May-Grünwald-Giemsa/Pappenheim stain. Cropped around one cell. Bone marrow smear — 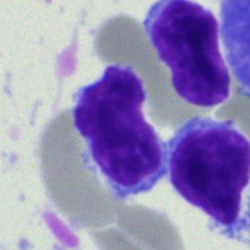 Q: What is shown here?
A: It is a lymphocyte.